Peripheral blood film. 400×400 px.
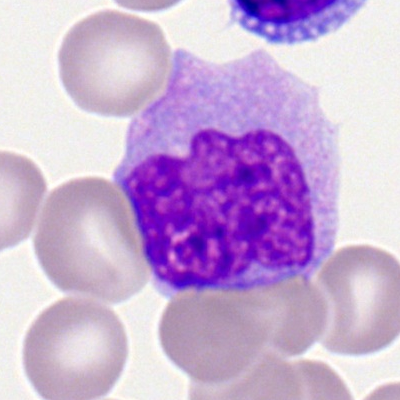

Classification — monocyte.